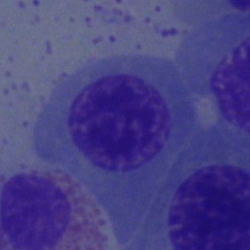 {"cell_type": "erythroblast", "lineage": "erythroid"}